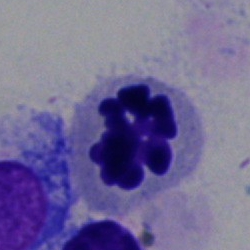Bone marrow aspirate smear, cell at the center — erythroblast.